Brightfield, 40× oil-immersion objective. Field centered on one cell. Bone marrow smear.
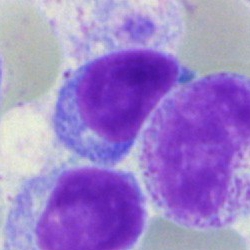 Classification = lymphocyte.